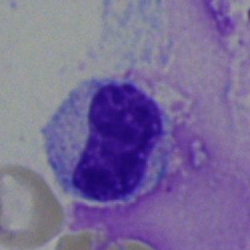 Morphological class = metamyelocyte.